Bone marrow aspirate smear — 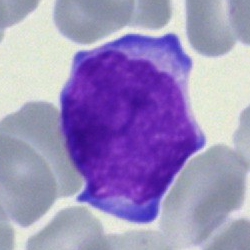
{"cell_type": "immature lymphocyte", "lineage": "lymphoid"}